Bone marrow smear · cell of interest centered in the field
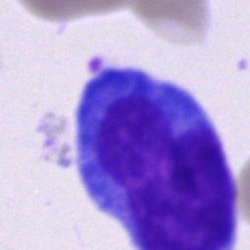Blast.